Bone marrow smear. MGG-stained:
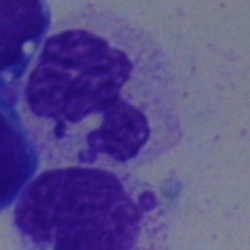Morphology consistent with a neutrophil (segmented).